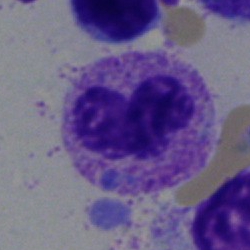
Q: What is shown here?
A: This is a neutrophil (segmented).